Bone marrow aspirate smear. May-Grünwald-Giemsa/Pappenheim stain
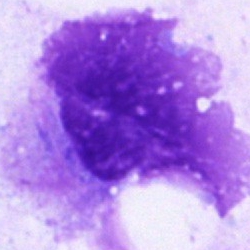
Classification — artifact.